Bone marrow smear — 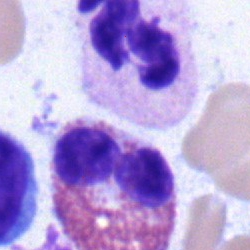The cell shown is a neutrophil (segmented).